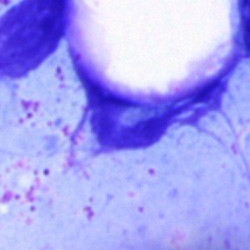

Impression — artefact.